May-Grünwald-Giemsa stain; 250 by 250 pixels; bone marrow smear: 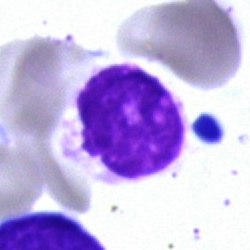 Showing an artifact.